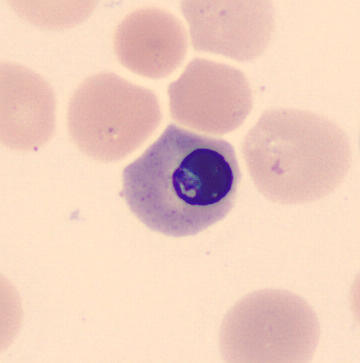 Image: Peripheral blood film. Impression → nucleated red cell.